Bone marrow aspirate smear · cropped around one cell:
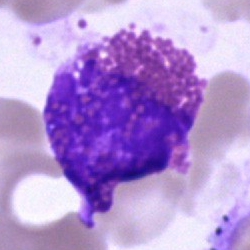 Morphological class — eosinophilic granulocyte.